Bone marrow smear; 250×250; cell of interest centered in the field — 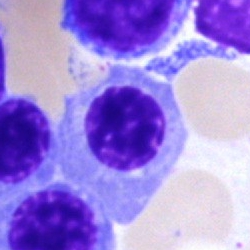Morphology — erythroblast.